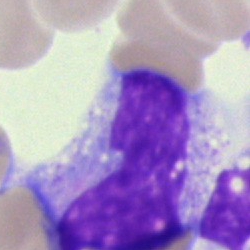 Q: What is shown here?
A: Monocyte.